Cropped around one cell; bone marrow smear — 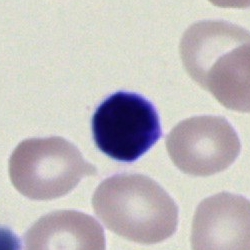 Morphology consistent with a lymphocyte.